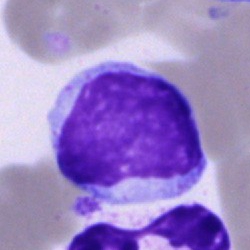
Morphology — lymphocyte.